Bone marrow smear:
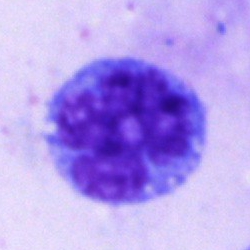

Cell type: monocyte.